Bone marrow aspirate smear
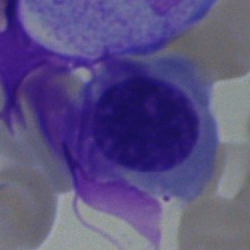 This is an erythroblast.